Peripheral blood smear; Romanowsky stain: 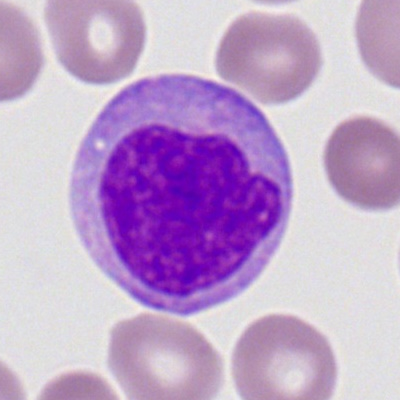Q: What is shown here?
A: Myeloid blast.